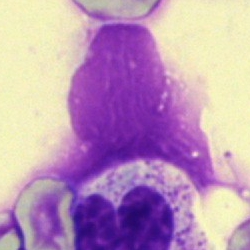
Morphology → artefact.